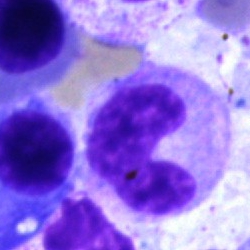

A band-form neutrophil.